Bone marrow smear; May-Grünwald-Giemsa/Pappenheim stain — 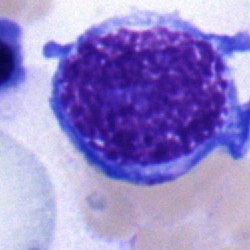

The cell shown is a blast.